250×250. Bone marrow smear: 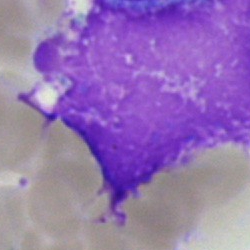

Cell = artefact.